Peripheral blood film; Romanowsky-type stain: 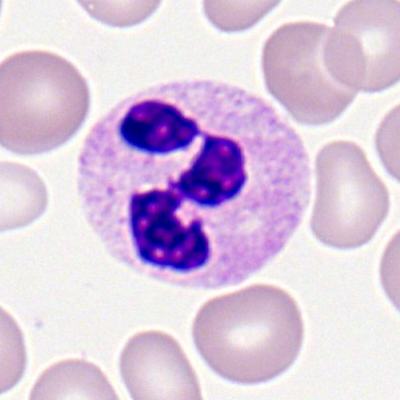
Q: Which cell type is shown here?
A: Polymorphonuclear neutrophil.